Bone marrow aspirate smear; MGG-stained.
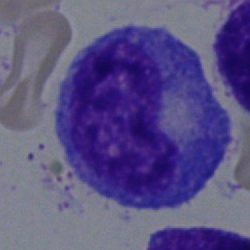Specimen: bone marrow aspirate smear.
Classification: promyelocyte.